Bone marrow smear: 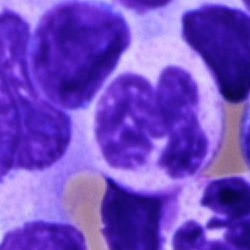
Q: What type of cell is this?
A: Polymorphonuclear neutrophil.